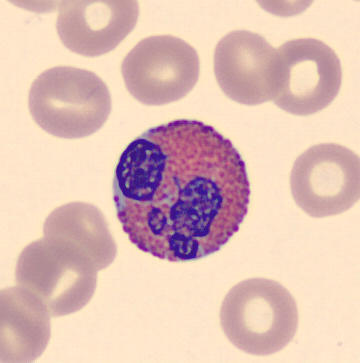

Impression → eosinophil. Image: Imaged on a CellaVision DM96 analyser. Peripheral blood film. May Grünwald-Giemsa stain.